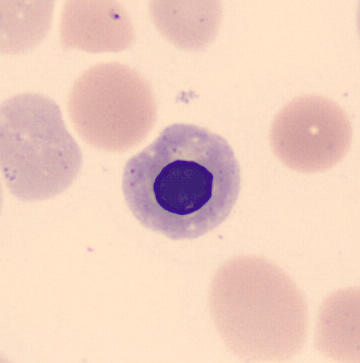

Cell type — nucleated red blood cell.